Bone marrow smear.
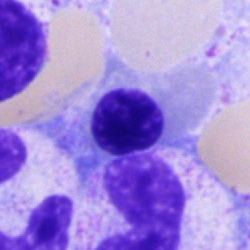 The morphological class is erythroblast.